Bone marrow aspirate smear: 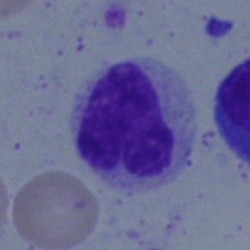 Specimen: bone marrow smear.
Morphological class: band-form neutrophil.